Bone marrow smear; May-Grünwald-Giemsa/Pappenheim stain: 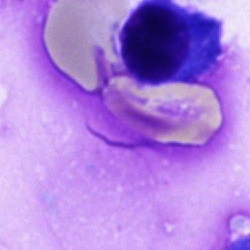

Impression — plasma cell.